Bone marrow smear · brightfield, 40× oil-immersion objective — 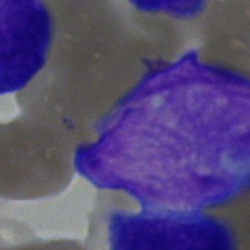

Classification — blast cell.